Bone marrow aspirate smear · single-cell crop:
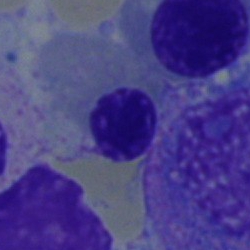
This is a normoblast.